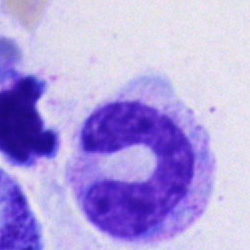A band neutrophil on a bone marrow smear.